Field centered on one cell · 250 by 250 pixels · bone marrow smear: 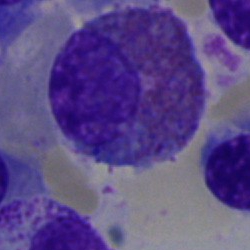Showing an eosinophilic granulocyte.